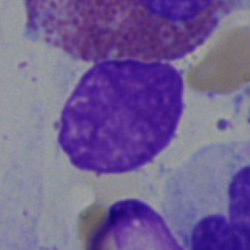
Bone marrow aspirate smear, cell at the center — artefact.